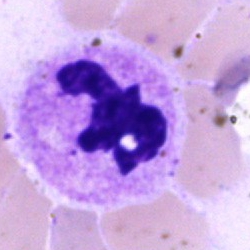Q: What is shown here?
A: A segmented neutrophil.